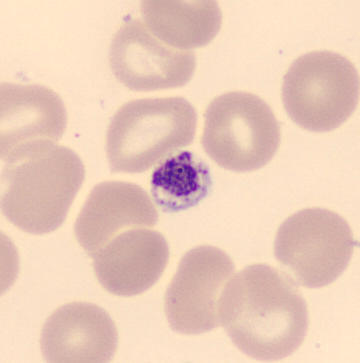 Showing a platelet. Preparation: Imaged on a CellaVision DM96 analyser · peripheral blood film.